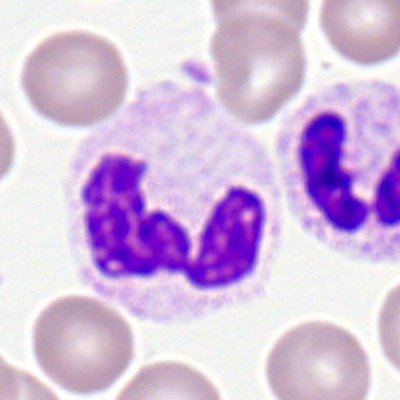

Specimen: peripheral blood smear.
Cell: segmented neutrophil.